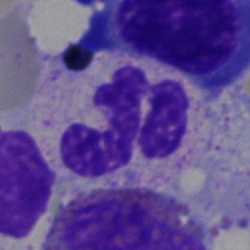
Q: What is the morphological classification of this cell?
A: Segmented neutrophil.